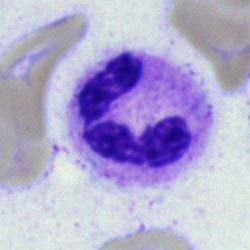 Q: Which cell type is shown here?
A: This is a polymorphonuclear neutrophil.